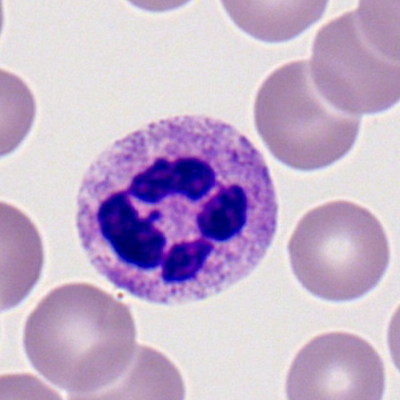
Morphology — polymorphonuclear neutrophil.